Bone marrow smear — 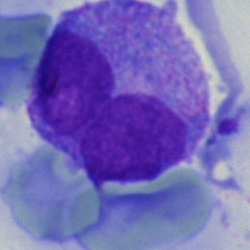 Morphology consistent with a monocyte.